Romanowsky stain. Peripheral blood smear.
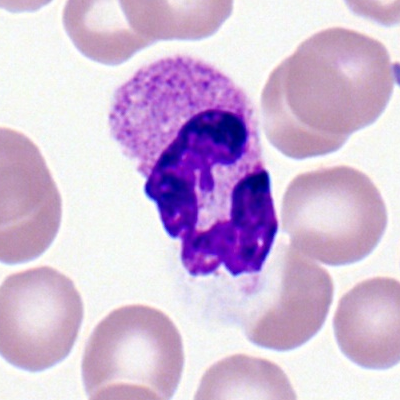Morphology → segmented neutrophil.